Bone marrow smear:
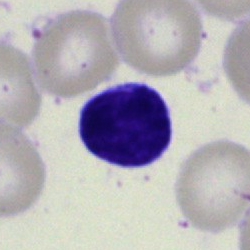Morphology consistent with a lymphocyte.